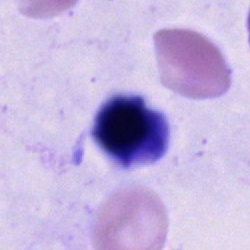
Cell type — unidentifiable cell.